100× oil immersion; peripheral blood smear; cropped around one cell — 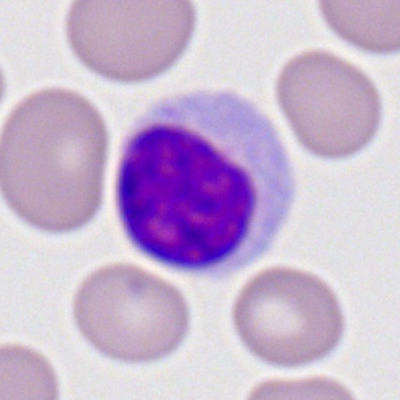

A lymphocyte.